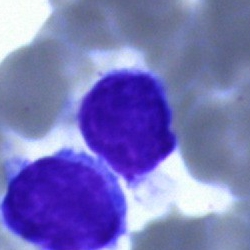

Specimen: bone marrow aspirate smear.
Cell: lymphocyte.